May-Grünwald-Giemsa/Pappenheim stain · bone marrow aspirate smear: 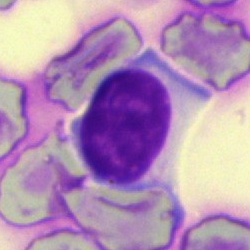 Q: Identify the cell.
A: This is a lymphocyte.